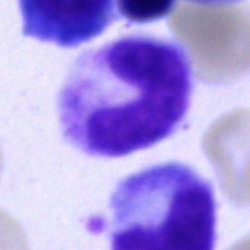

Impression — stab cell.